40× objective, oil immersion. Bone marrow aspirate smear
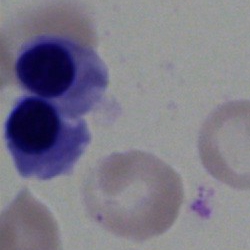
Showing a nucleated red cell.